Romanowsky stain · peripheral blood film — 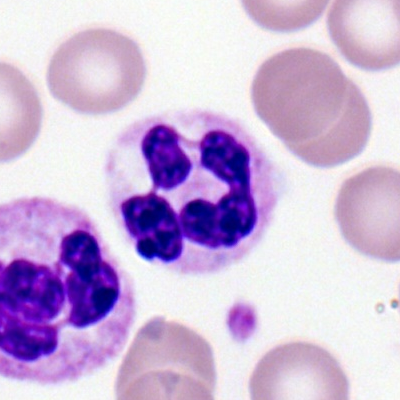Cell — polymorphonuclear neutrophil.